Bone marrow smear
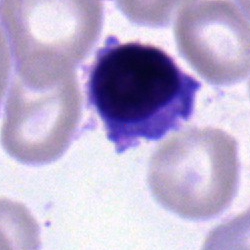 The cell shown is a lymphocyte.